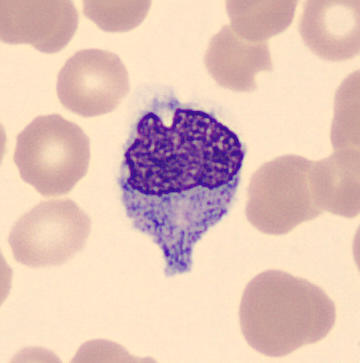
The cell shown is a monocyte.
Preparation: Peripheral blood smear · cropped around one cell · MGG stain.